250 by 250 pixels · bone marrow smear — 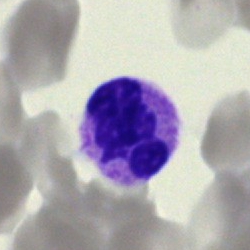

Morphology consistent with a segmented neutrophil.